Bone marrow aspirate smear. 250 by 250 pixels
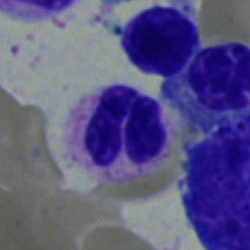

Cell: neutrophil (segmented).